Single-cell crop · bone marrow aspirate smear · 40× objective, oil immersion:
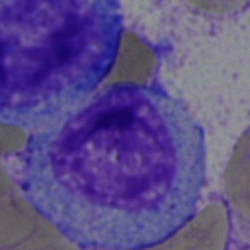 Impression → myelocyte.